Field centered on one cell; bone marrow aspirate smear
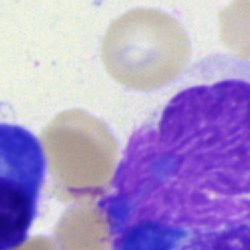 {"cell_type": "artefact"}